Bone marrow smear
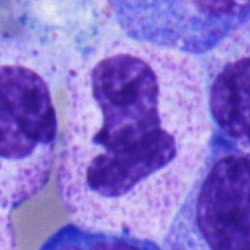Cell type — band-form neutrophil.